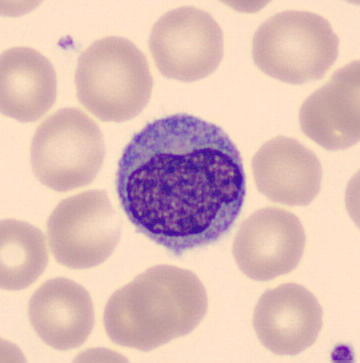 Cell at the center identified as a monocyte.

Acquisition: CellaVision DM96 · 360×363 · peripheral blood film.